Bone marrow smear:
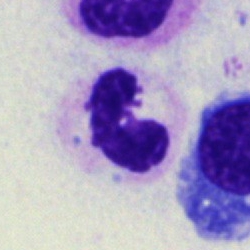
Cell at the center identified as a neutrophil (segmented).